Bone marrow smear: 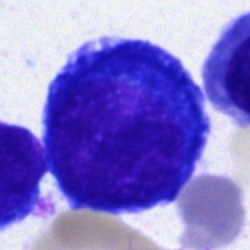A normoblast.